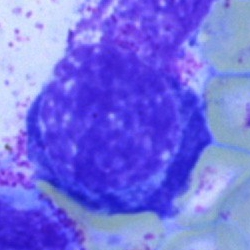
Specimen: bone marrow aspirate smear.
Cell: nucleated red blood cell.